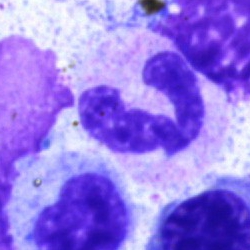Morphological class = segmented neutrophil.